Bone marrow smear · Pappenheim-stained — 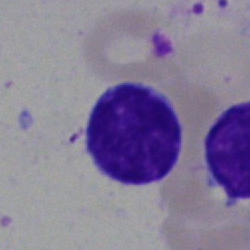Impression — lymphocyte.